Bone marrow smear; single-cell crop: 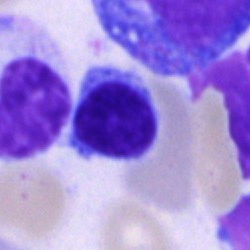Cell type: lymphocyte.